250×250 px · bone marrow aspirate smear · May-Grünwald-Giemsa/Pappenheim stain:
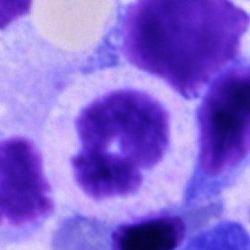

Showing a segmented neutrophil.